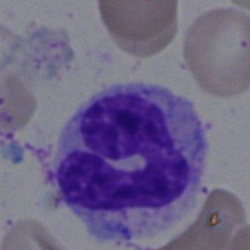
Cell: monocyte.